Peripheral blood film · image size 400×400 · Romanowsky-type stain
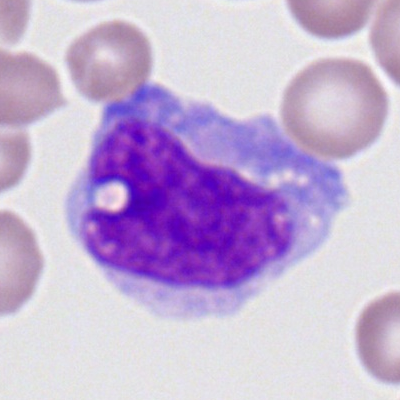

A monocyte.